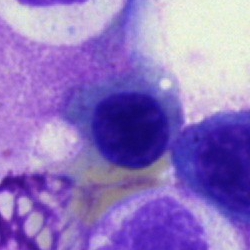
Single-cell crop from a bone marrow smear: nucleated red cell.